250×250 · bone marrow smear · May-Grünwald-Giemsa/Pappenheim stain — 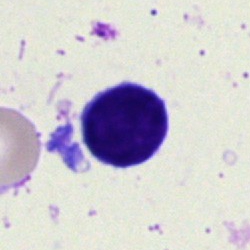

Lymphocyte.